Bone marrow aspirate smear
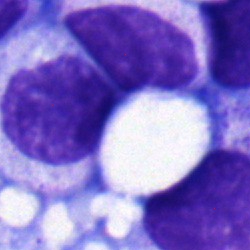

Q: What cell is this?
A: Metamyelocyte.